Bone marrow smear — 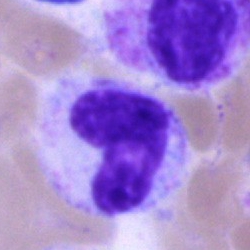 Q: What type of cell is this?
A: Neutrophil (band).